Peripheral blood smear. Image size 360×363. Automated cell imaging (CellaVision DM96): 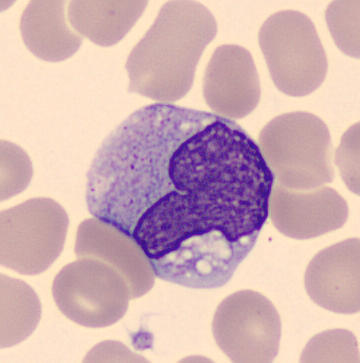
Cell type — monocyte.